Bone marrow smear; 250 by 250 pixels: 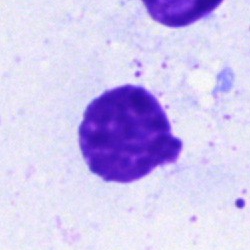Morphological class: artefact.